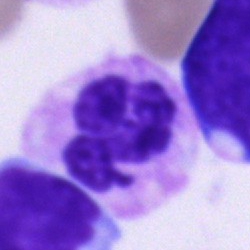 Q: What is shown here?
A: A neutrophil (segmented).